Peripheral blood film · brightfield, 100× oil-immersion objective: 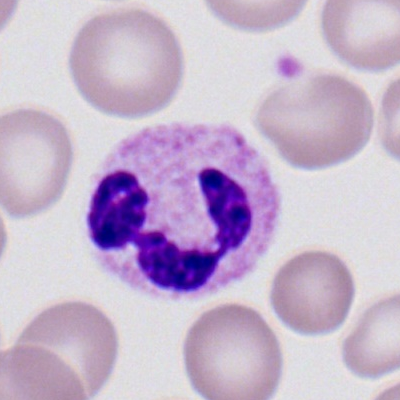Polymorphonuclear neutrophil.